Bone marrow smear; 250 by 250 pixels; May-Grünwald-Giemsa stain.
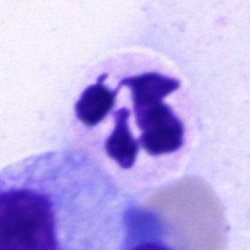

Morphology consistent with a neutrophil (segmented).